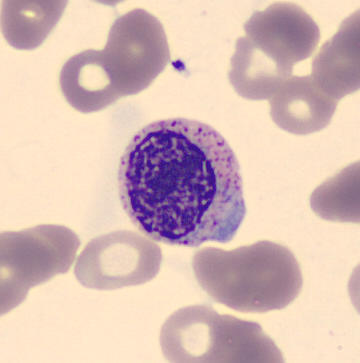

Impression — myelocyte.

Acquisition: Peripheral blood film.